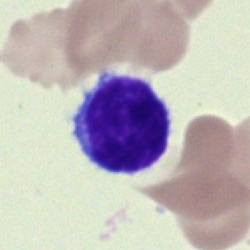

Specimen: bone marrow aspirate smear.
Cell type: lymphocyte.
Lineage: lymphoid.